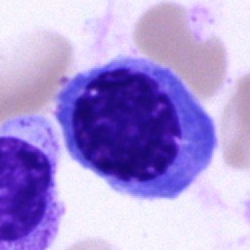Morphology consistent with a nucleated red blood cell.